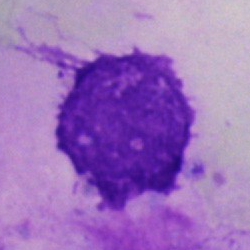
Cell type: artefact.